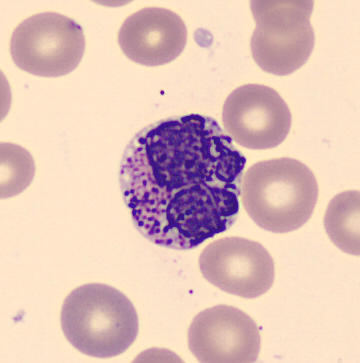
Q: What cell is this?
A: It is a basophilic granulocyte.